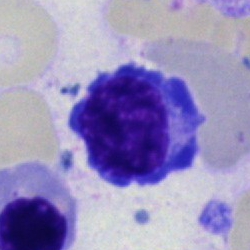
Specimen: bone marrow aspirate smear.
Morphological class: normoblast.